400×400 · 100× objective, oil immersion · peripheral blood film: 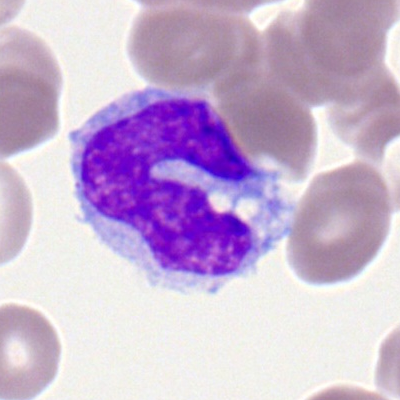

Classification = monocyte.